250×250 px · bone marrow aspirate smear · 40× objective, oil immersion — 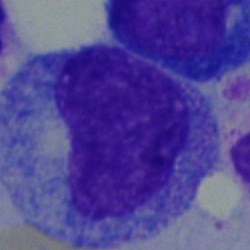 Specimen: bone marrow smear.
Classification: promyelocyte.
Lineage: myeloid.